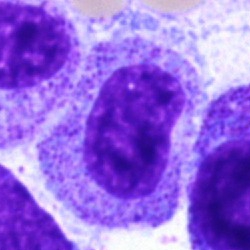The morphological class is myelocyte.